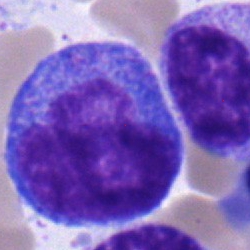
Specimen: bone marrow aspirate smear.
Cell type: monocyte.
Lineage: myeloid.